Pappenheim-stained · bone marrow smear — 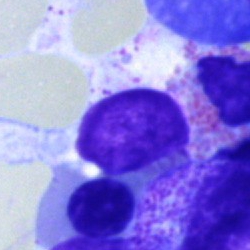

Q: What is shown here?
A: It is a lymphocyte.